Peripheral blood film; M8 digital microscope (Precipoint), 100× oil immersion:
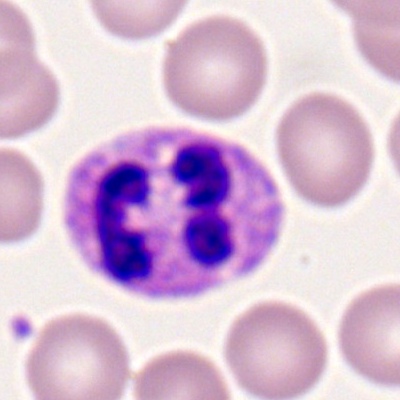 The cell type is polymorphonuclear neutrophil.